May-Grünwald-Giemsa stain. Bone marrow aspirate smear. Cropped around one cell.
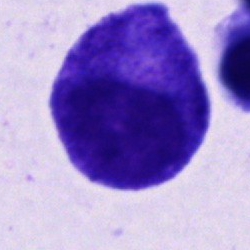Morphological class = promyelocyte.